Bone marrow aspirate smear; 250 by 250 pixels.
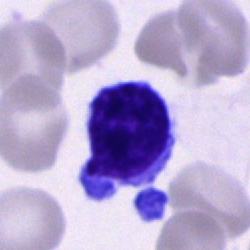Lymphocyte.